May-Grünwald-Giemsa stain; 250 by 250 pixels; bone marrow aspirate smear — 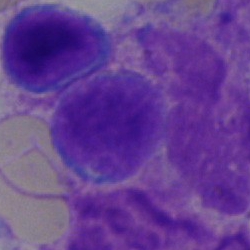 Classification = lymphocyte.